Bone marrow aspirate smear: 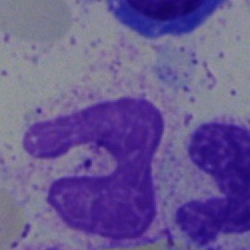{"cell_type": "band neutrophil", "lineage": "myeloid"}